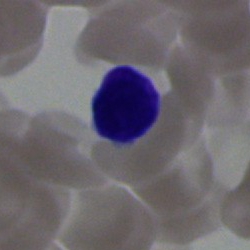Morphological class = lymphocyte.